Bone marrow smear · MGG-stained
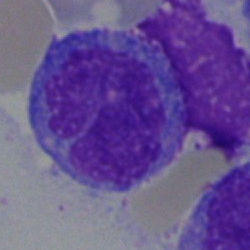{"cell_type": "monocyte"}